Pappenheim-stained · bone marrow aspirate smear — 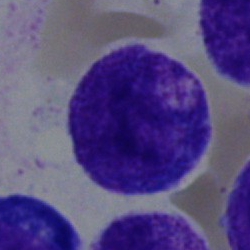
Q: What is the morphological classification of this cell?
A: Progranulocyte.